Brightfield microscopy, 40× oil immersion. Single-cell crop. Bone marrow aspirate smear.
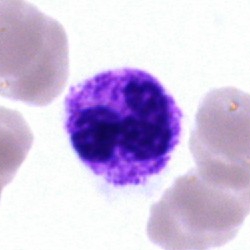The cell shown is a polymorphonuclear neutrophil.